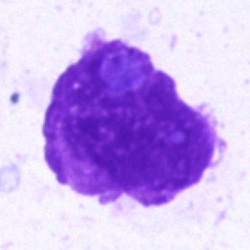
Classification — artefact.